Bone marrow smear — 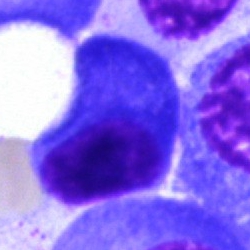
Q: What is shown here?
A: This is a plasmacyte.